Bone marrow aspirate smear:
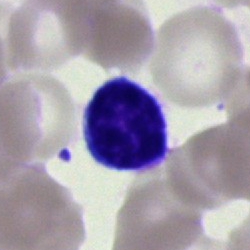
Q: What type of cell is this?
A: Lymphocyte.